Bone marrow smear — 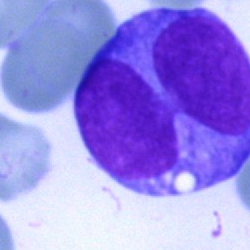
Morphology — blast cell.